MGG-stained; bone marrow smear
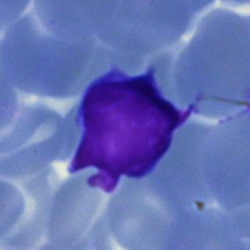

Cell at the center identified as a lymphocyte.